Bone marrow aspirate smear: 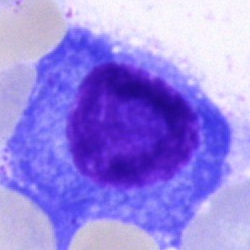

This is a plasma cell.